Peripheral blood film — 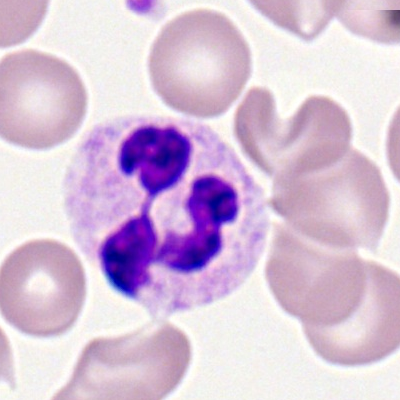
A neutrophil (segmented).